Pappenheim-stained · 40× objective, oil immersion · bone marrow smear.
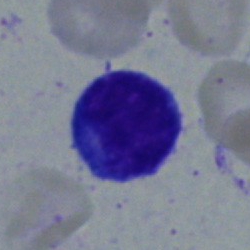

Q: Which cell type is shown here?
A: This is a lymphocyte.